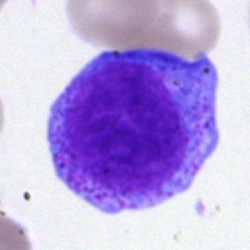
Promyelocyte.